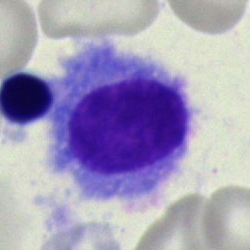 Q: What is the morphological classification of this cell?
A: Hairy cell.